Bone marrow smear. Field centered on one cell.
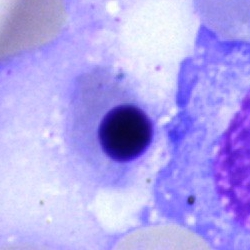Nucleated red blood cell.